Romanowsky-stained. Peripheral blood film:
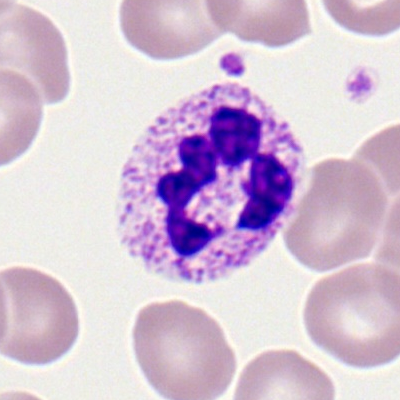
Cell type — polymorphonuclear neutrophil.